Peripheral blood film. 400×400
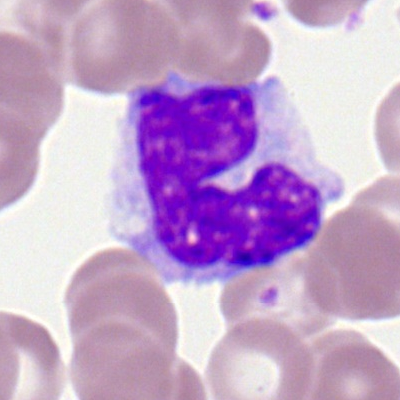 Classification — monocyte.